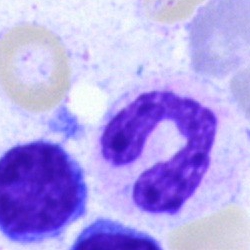
Single-cell crop from a bone marrow smear: polymorphonuclear neutrophil.